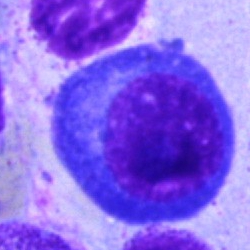
This is a plasmacyte.